Bone marrow smear; 40× objective, oil immersion.
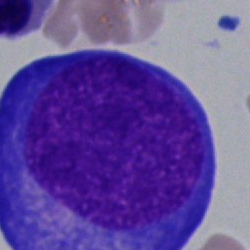
Classification = pronormoblast.